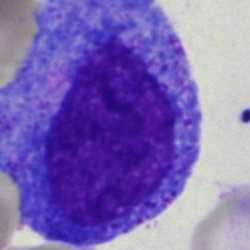Q: Identify the cell.
A: A promyelocyte.